Bone marrow aspirate smear
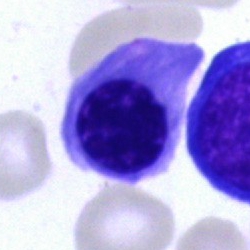 The morphological class is normoblast.